Cell of interest centered in the field · bone marrow aspirate smear:
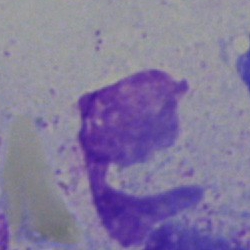
Q: What is shown here?
A: Artefact.